250 by 250 pixels · brightfield microscopy, 40× oil immersion · bone marrow smear:
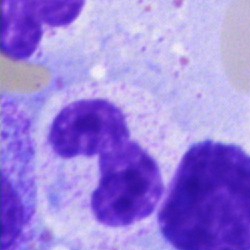 {"cell_type": "band neutrophil", "lineage": "myeloid"}